Bone marrow aspirate smear: 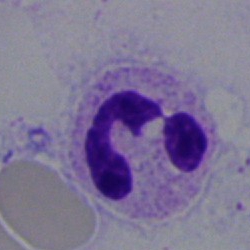Cell type — polymorphonuclear neutrophil.